Bone marrow aspirate smear. Field centered on one cell. 40× oil immersion
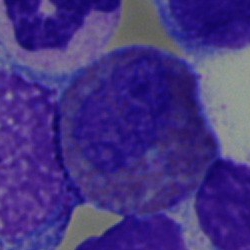 Impression — eosinophilic granulocyte.